400×400; peripheral blood smear:
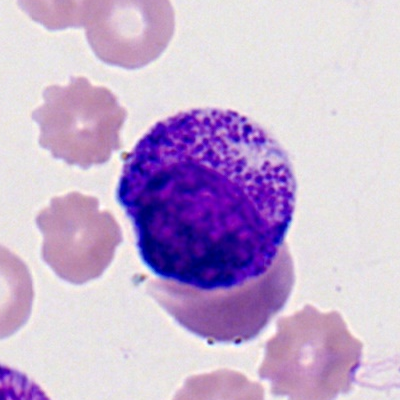 Specimen: peripheral blood smear.
Cell: progranulocyte.